Brightfield microscopy, 40× oil immersion · bone marrow aspirate smear.
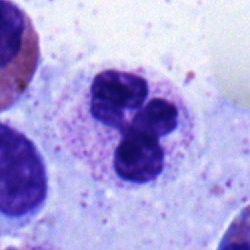 A neutrophil (segmented).